Bone marrow aspirate smear
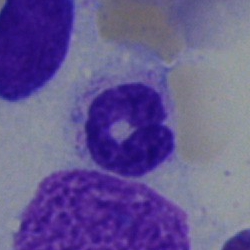

Cell — segmented neutrophil.